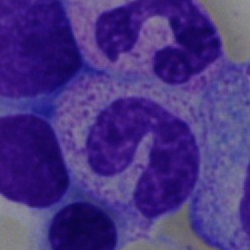 Bone marrow smear showing a stab cell.